Bone marrow aspirate smear.
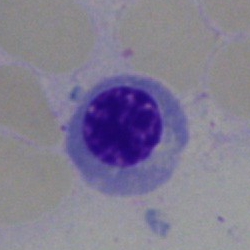

Cell type = normoblast.